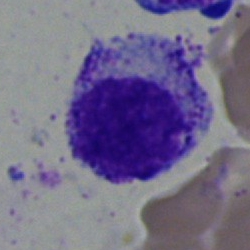
This is a myelocyte.